Bone marrow aspirate smear
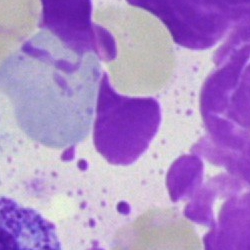

Cell — artefact.